Bone marrow aspirate smear
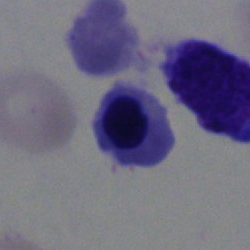 This is a normoblast.